Bone marrow smear. May-Grünwald-Giemsa/Pappenheim stain.
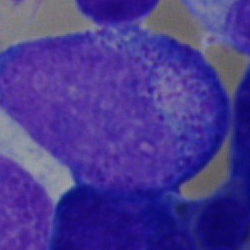Specimen: bone marrow smear.
Morphological class: progranulocyte.
Lineage: myeloid.